Bone marrow smear · brightfield microscopy, 40× oil immersion: 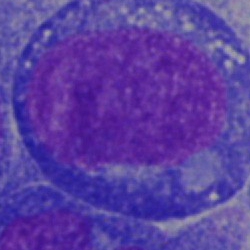 Morphology consistent with a blast.